Bone marrow smear: 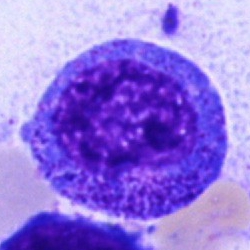
A promyelocyte.